Bone marrow smear — 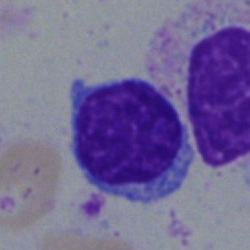
Cell: lymphocyte.